Bone marrow smear
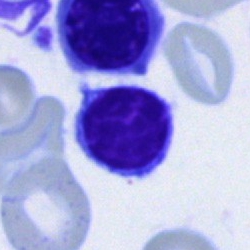
Cell at the center identified as a lymphocyte.